Peripheral blood film — 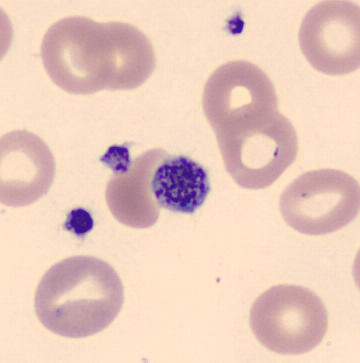
The cell type is platelet (thrombocyte).